Bone marrow aspirate smear
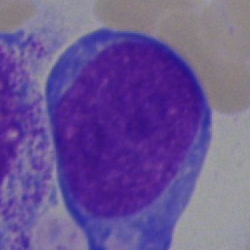

Specimen: bone marrow smear.
Classification: blast.